Bone marrow aspirate smear.
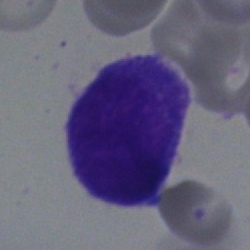Impression — blast.